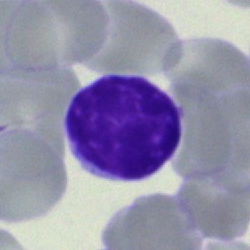
Cell type = lymphocyte.